Bone marrow aspirate smear; brightfield microscopy, 40× oil immersion: 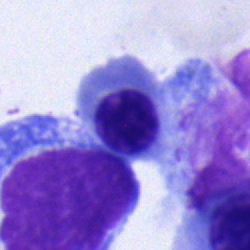

Impression → erythroblast.